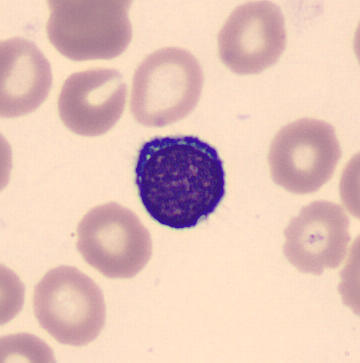
MGG stain. Peripheral blood smear.
A lymphocyte.